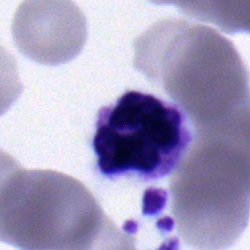

Specimen: bone marrow aspirate smear.
Cell type: segmented neutrophil.